Bone marrow smear.
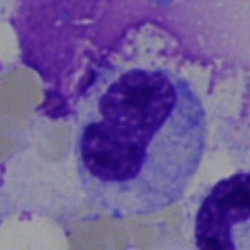 Morphology consistent with a neutrophil (band).